Bone marrow aspirate smear:
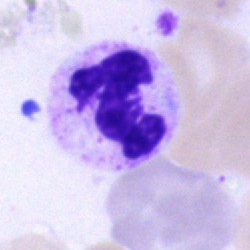
Neutrophil (segmented).